Peripheral blood film · cropped around one cell:
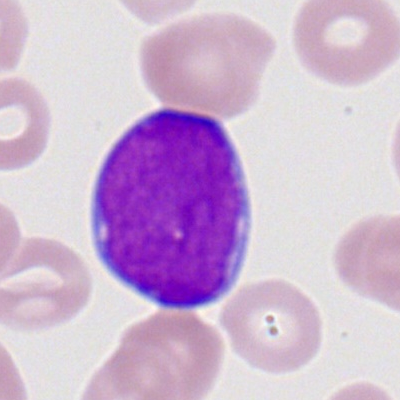 The classification is myeloblast.